Bone marrow smear — 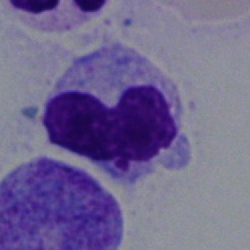
Specimen: bone marrow aspirate smear.
Morphological class: stab cell.